Single-cell crop. Bone marrow smear.
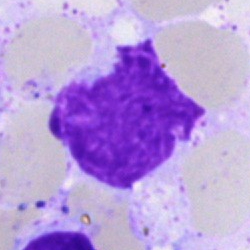Impression — artifact.